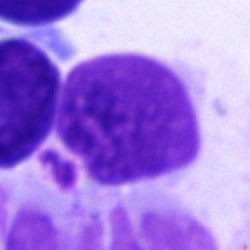Single-cell crop from a bone marrow smear: unidentifiable cell.